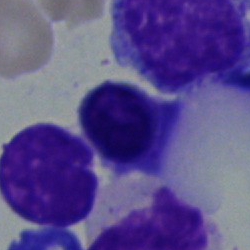 Specimen: bone marrow aspirate smear.
Morphological class: lymphocyte.
Lineage: lymphoid.